Single-cell crop · bone marrow smear: 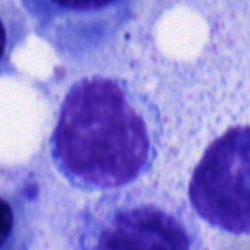 Showing a lymphocyte.